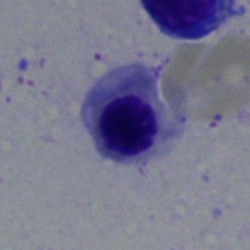

Q: What cell is this?
A: Erythroblast.